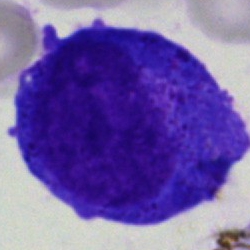 This is a promyelocyte.